Peripheral blood film — 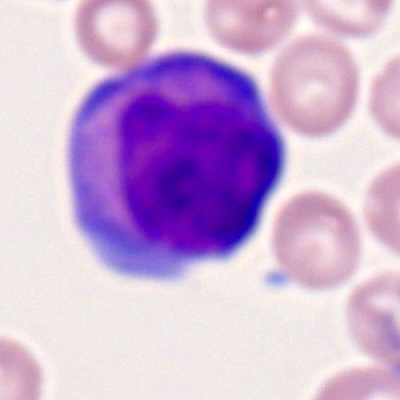Cell at the center identified as a myeloid blast.